Field centered on one cell · bone marrow aspirate smear.
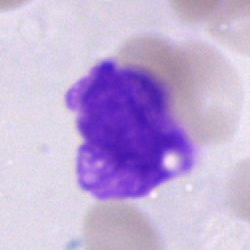

This is an artefact.